40× oil immersion · May-Grünwald-Giemsa stain · bone marrow aspirate smear
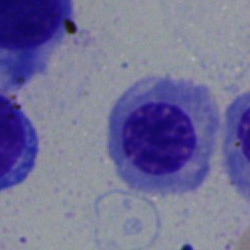 Morphology consistent with a normoblast.